Bone marrow smear
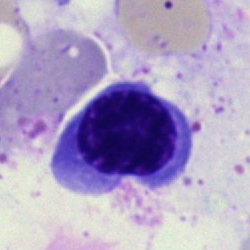The cell shown is an erythroblast.